Bone marrow aspirate smear. MGG-stained — 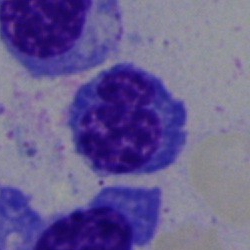Cell type — nucleated red cell.